Bone marrow aspirate smear. Cell of interest centered in the field — 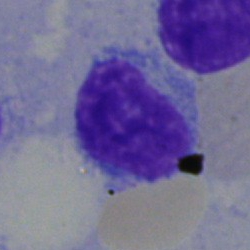
Q: Which cell type is shown here?
A: It is a lymphocyte.